Single-cell crop · brightfield, 40× oil-immersion objective · bone marrow aspirate smear.
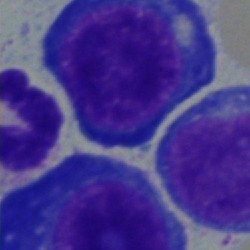
Q: What cell is this?
A: This is a pronormoblast.